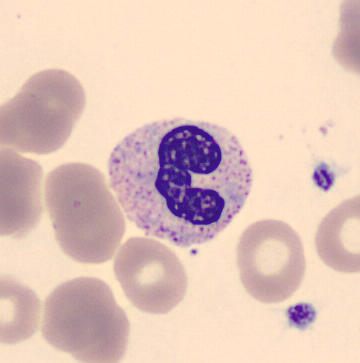
Single-cell crop from a peripheral blood smear: band-form neutrophil.